Bone marrow aspirate smear:
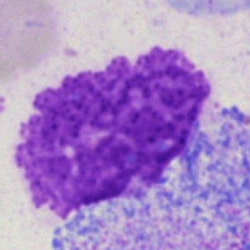
Cell at the center identified as an artefact.